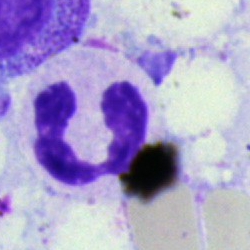

Morphology consistent with a neutrophil (segmented).